250 by 250 pixels; brightfield microscopy, 40× oil immersion; bone marrow smear
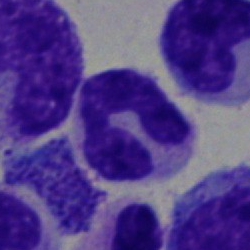 This is a stab cell.